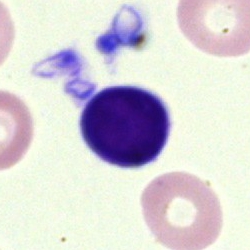An artifact.